Single-cell crop; bone marrow aspirate smear
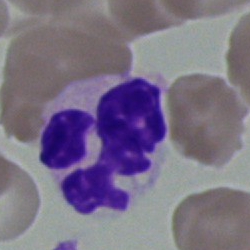Classification = neutrophil (segmented).